Romanowsky stain; peripheral blood smear; cell of interest centered in the field:
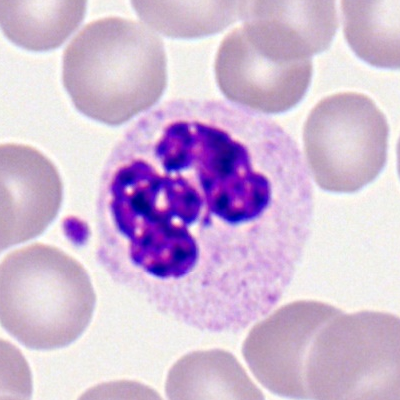 The cell is neutrophil (segmented).